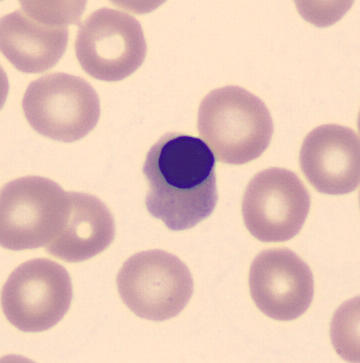Preparation: Peripheral blood film. The cell shown is a normoblast.